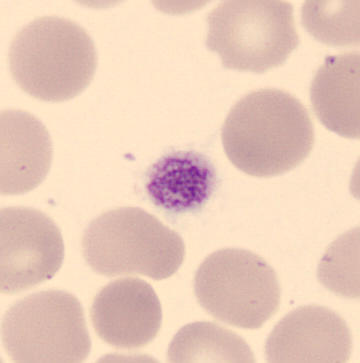Showing a thrombocyte.